Bone marrow smear
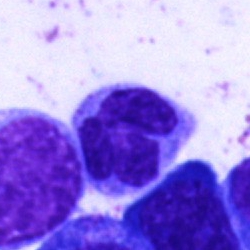
Cell at the center identified as a monocyte.